Bone marrow smear. Field centered on one cell. May-Grünwald-Giemsa/Pappenheim stain:
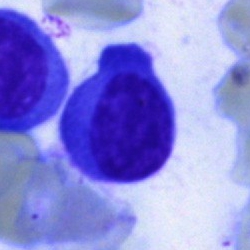

Specimen: bone marrow smear.
Classification: plasmacyte.